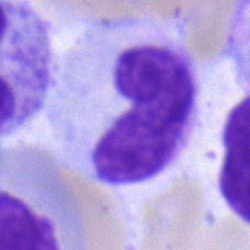This is a neutrophil (band).